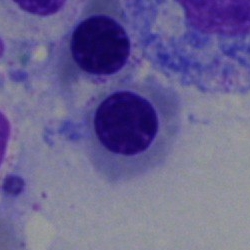
The cell is erythroblast.